Bone marrow aspirate smear
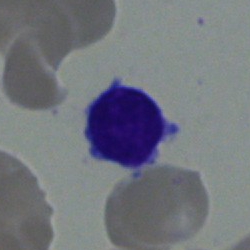

This is a lymphocyte.